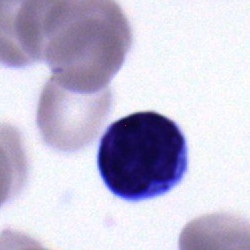A lymphocyte.